May-Grünwald-Giemsa stain · brightfield microscopy, 40× oil immersion · bone marrow smear:
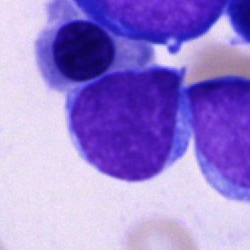 Cell at the center identified as a blast.